Peripheral blood smear:
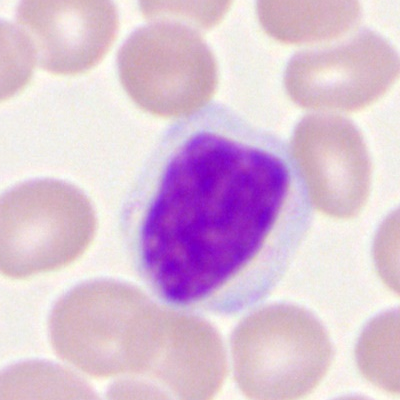

Classification: lymphocyte.